Bone marrow smear:
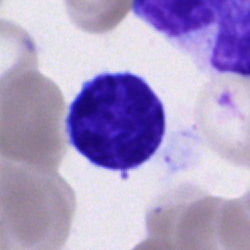 This is a lymphocyte.